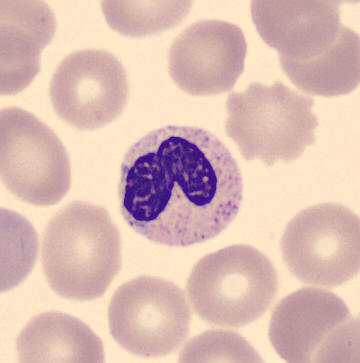Cell at the center identified as a band-form neutrophil.

Acquisition: Peripheral blood smear · CellaVision DM96 digital cell image.